Bone marrow aspirate smear:
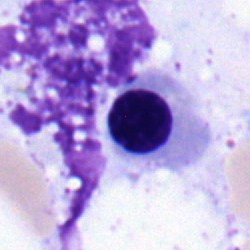Specimen: bone marrow aspirate smear.
Morphological class: erythroblast.